Bone marrow smear.
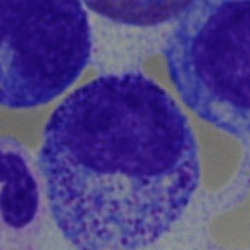
Q: Identify the cell.
A: It is a myelocyte.